Cell of interest centered in the field · 250×250 px · bone marrow smear — 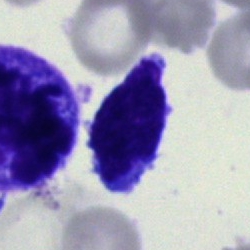

Blast.